Peripheral blood film
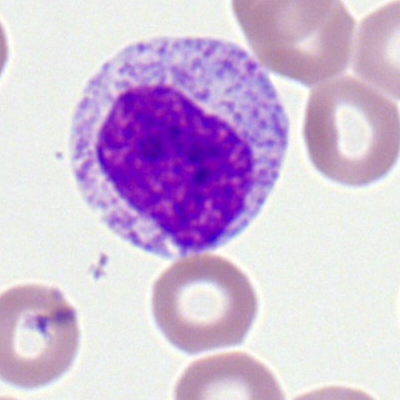
Impression — metamyelocyte.